Bone marrow smear:
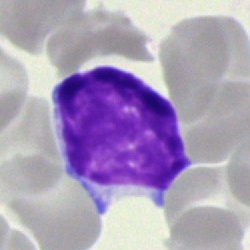 Lymphocyte.